Bone marrow aspirate smear; cropped around one cell; brightfield, 40× oil-immersion objective.
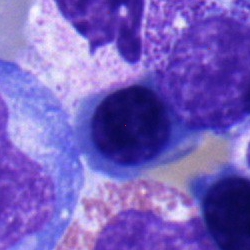

Morphology — nucleated red cell.